MGG stain · peripheral blood film: 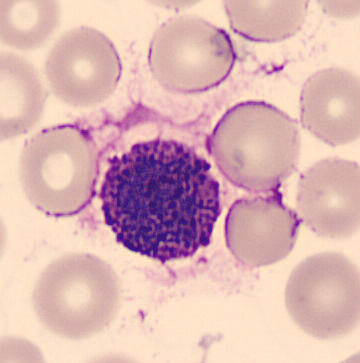Q: Which cell type is shown here?
A: A basophilic granulocyte.